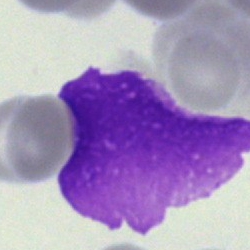

Q: What is shown here?
A: An artefact.